Bone marrow smear:
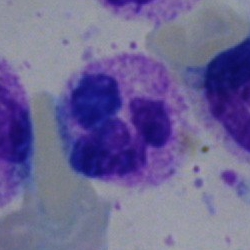 Morphological class: polymorphonuclear neutrophil.